Bone marrow smear:
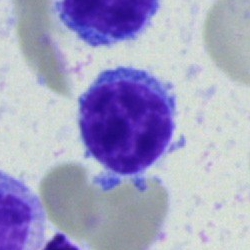Morphological class = lymphocyte.